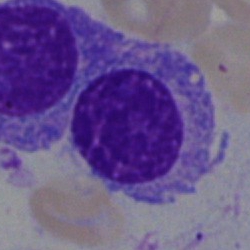 Cell type: plasmacyte.